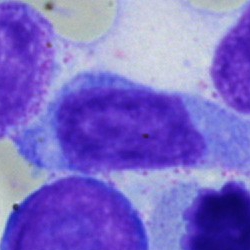
The cell shown is a monocyte.